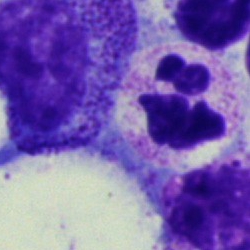Impression → neutrophil (segmented).